Bone marrow aspirate smear · field centered on one cell: 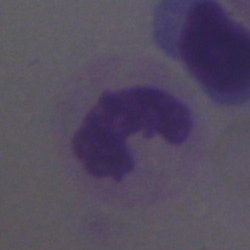

Specimen: bone marrow aspirate smear.
Classification: polymorphonuclear neutrophil.
Lineage: myeloid.